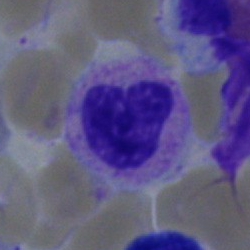 Impression — band neutrophil.